Bone marrow aspirate smear — 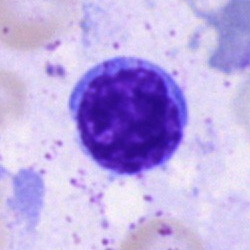 Classification — lymphocyte.